250×250. Bone marrow smear.
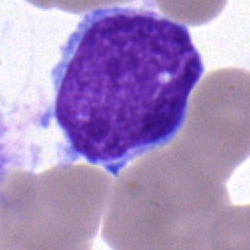 Cell at the center identified as a blast.